MGG-stained · bone marrow aspirate smear · single-cell crop
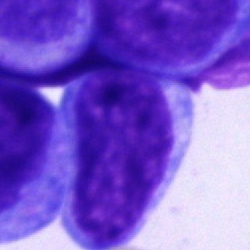Morphology → blast.